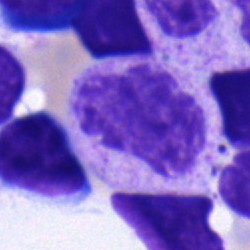

Specimen: bone marrow aspirate smear.
Cell type: metamyelocyte.
Lineage: myeloid.